Bone marrow smear. Image size 250×250. MGG-stained
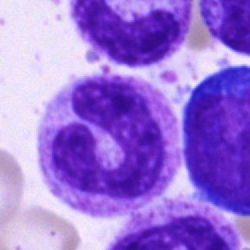Impression → neutrophil (band).